Bone marrow smear — 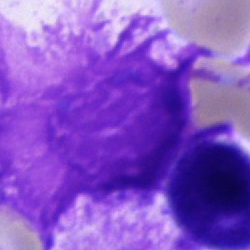 Q: What is shown here?
A: Artifact.